40× oil immersion. Bone marrow aspirate smear — 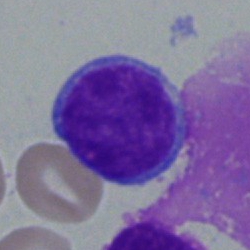
Cell at the center identified as a lymphocyte.